Bone marrow aspirate smear: 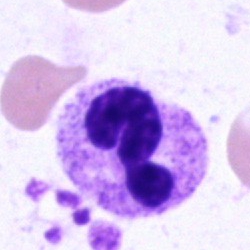
Showing a neutrophil (segmented).